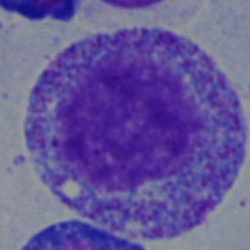 Cell at the center identified as a progranulocyte.